Peripheral blood smear.
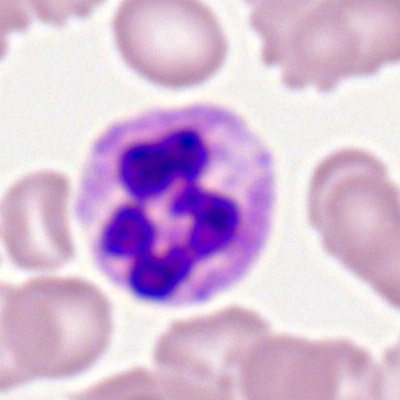{"cell_type": "neutrophil (segmented)", "lineage": "myeloid"}